Bone marrow smear: 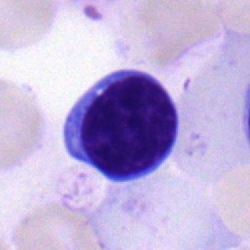{"cell_type": "lymphocyte"}